May-Grünwald-Giemsa stain. Bone marrow aspirate smear: 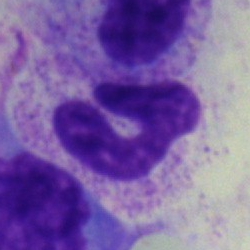

Specimen: bone marrow smear.
Classification: polymorphonuclear neutrophil.
Lineage: myeloid.